Bone marrow aspirate smear. Brightfield, 40× oil-immersion objective. Field centered on one cell: 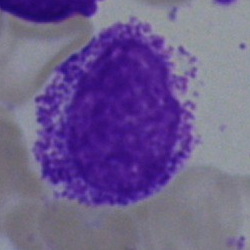Morphology — myelocyte.